Bone marrow aspirate smear
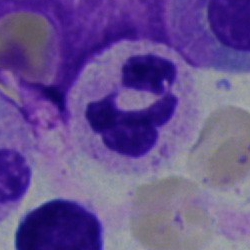Cell at the center identified as a neutrophil (segmented).